Bone marrow smear.
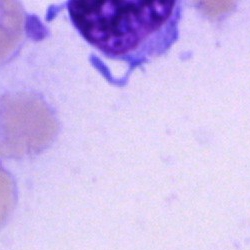

Morphology — unidentifiable cell.